May-Grünwald-Giemsa stain · bone marrow aspirate smear · field centered on one cell.
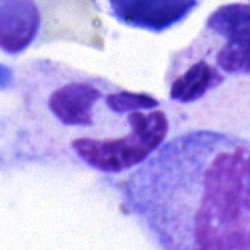 Specimen: bone marrow aspirate smear.
Morphological class: polymorphonuclear neutrophil.